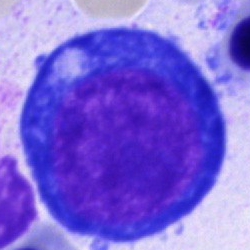

Morphology consistent with a proerythroblast.